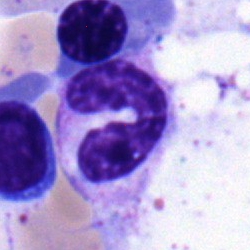Bone marrow aspirate smear, cell at the center — band-form neutrophil.